Bone marrow smear · brightfield, 40× oil-immersion objective.
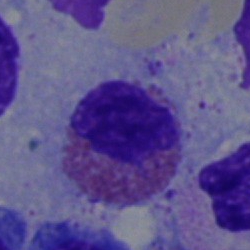 Q: What type of cell is this?
A: This is an eosinophil.